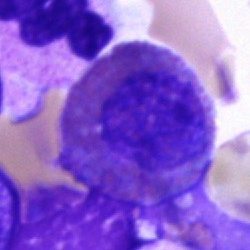Q: What is shown here?
A: Eosinophilic granulocyte.